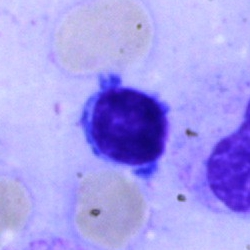

The cell shown is a lymphocyte.